Bone marrow smear · cropped around one cell
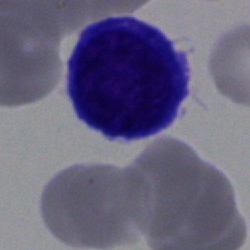 Classification: lymphocyte.